Bone marrow aspirate smear · brightfield, 40× oil-immersion objective · cell of interest centered in the field.
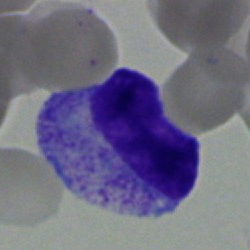

{"cell_type": "metamyelocyte", "lineage": "myeloid"}